Bone marrow smear:
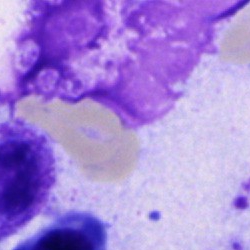
Specimen: bone marrow smear.
Classification: artefact.